Bone marrow smear · 40× objective, oil immersion:
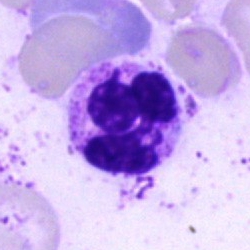

Q: What is the morphological classification of this cell?
A: A polymorphonuclear neutrophil.